250×250 px; bone marrow smear
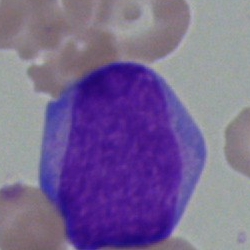

Showing a blast.